Bone marrow smear.
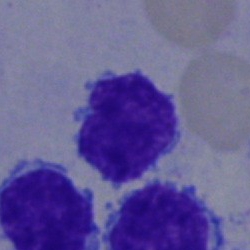The cell is lymphocyte.